Single-cell crop. Peripheral blood smear: 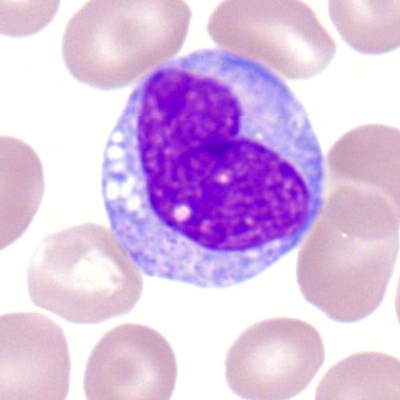
This is a monocyte.